Bone marrow smear: 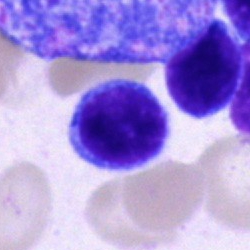
Q: What is shown here?
A: Lymphocyte.